Bone marrow aspirate smear:
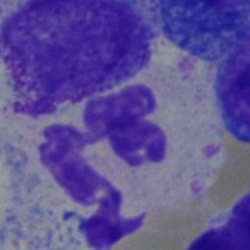

Morphology — polymorphonuclear neutrophil.